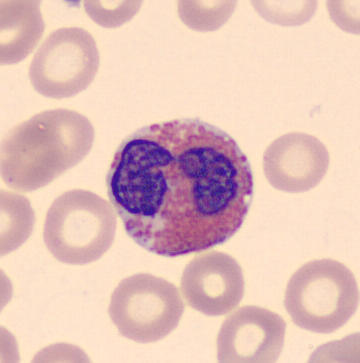

Identified as an eosinophilic granulocyte. Peripheral blood film.